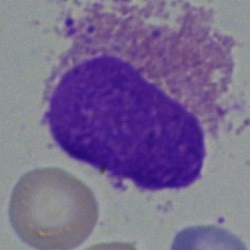
Eosinophil.